Bone marrow aspirate smear
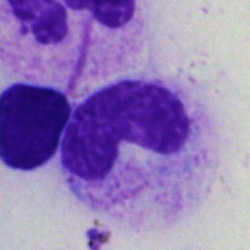
Morphological class: stab cell.